Peripheral blood film; 100× objective, oil immersion:
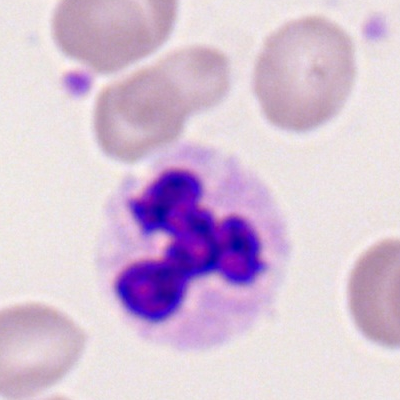
A segmented neutrophil.